250×250 · bone marrow aspirate smear — 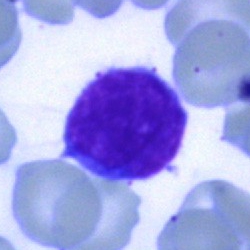 Morphological class: lymphocyte.